Peripheral blood film. 100× objective, oil immersion — 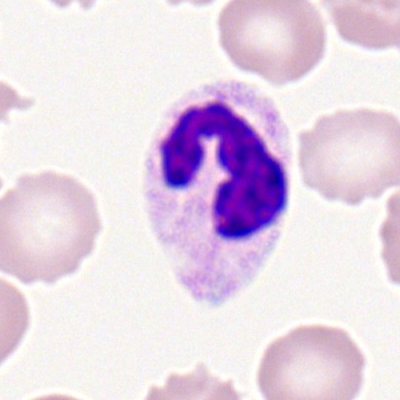The cell type is polymorphonuclear neutrophil.